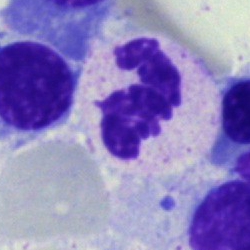The cell is polymorphonuclear neutrophil.